Bone marrow aspirate smear; 250×250:
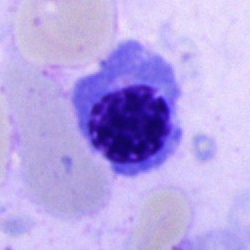

Specimen: bone marrow smear.
Morphological class: nucleated red cell.
Lineage: erythroid.